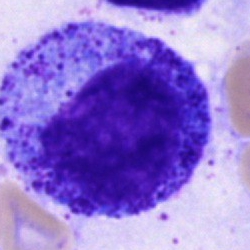

Impression — progranulocyte.